Peripheral blood smear:
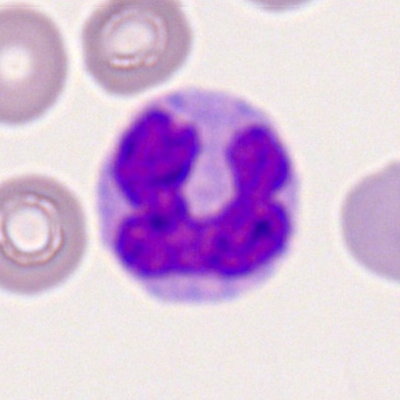
Morphological class = monocyte.